Bone marrow smear:
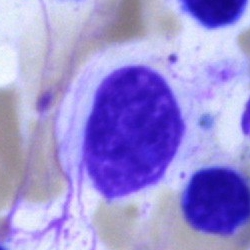
Cell: artifact.